Bone marrow smear
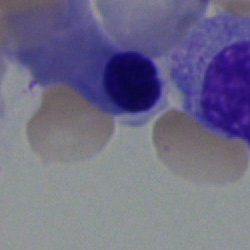

{"cell_type": "nucleated red blood cell"}